Peripheral blood film.
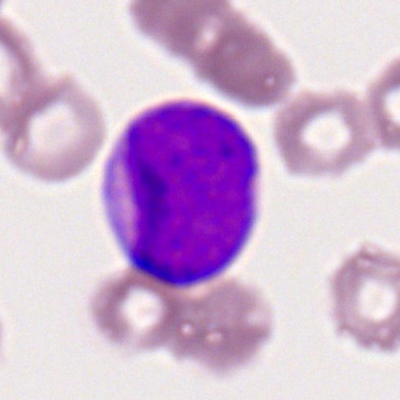Q: What is shown here?
A: This is a myeloblast.